Brightfield microscopy, 40× oil immersion. Bone marrow aspirate smear. Field centered on one cell:
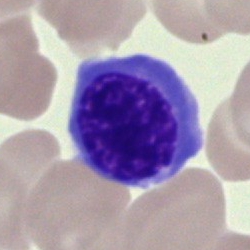

Showing a normoblast.